400×400 px. Field centered on one cell. Peripheral blood film:
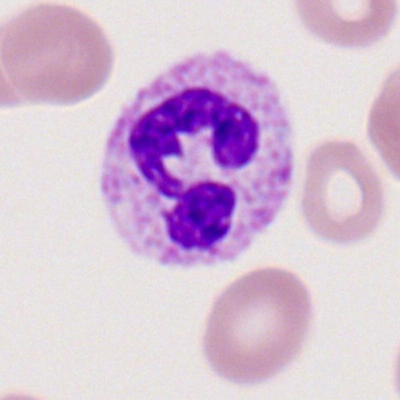 Cell at the center identified as a neutrophil (segmented).